Peripheral blood smear; cell of interest centered in the field; automated cell imaging (CellaVision DM96):
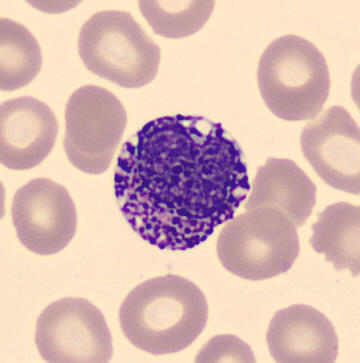 This is a basophil.